Bone marrow smear; 250×250 px:
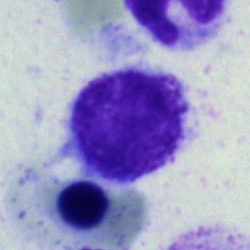
Showing a lymphocyte.